Bone marrow smear: 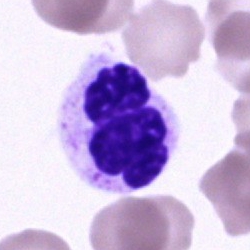
Specimen: bone marrow aspirate smear.
Cell type: neutrophil (segmented).
Lineage: myeloid.